Peripheral blood film · cell of interest centered in the field · imaged on a CellaVision DM96 analyser
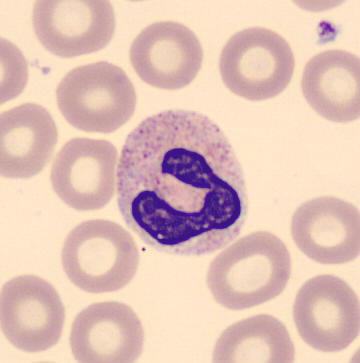Impression — segmented neutrophil.